Peripheral blood film
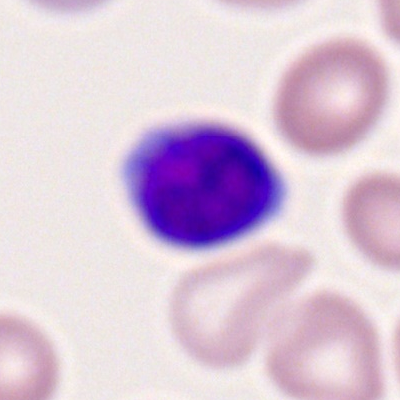
Q: Which cell type is shown here?
A: It is a typical lymphocyte.